Bone marrow smear
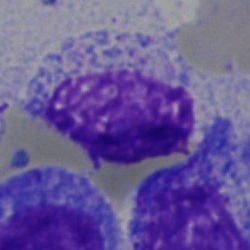
Unidentifiable cell.